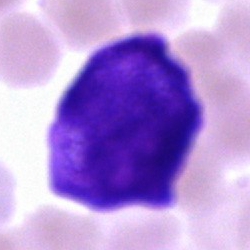 Morphology — blast.